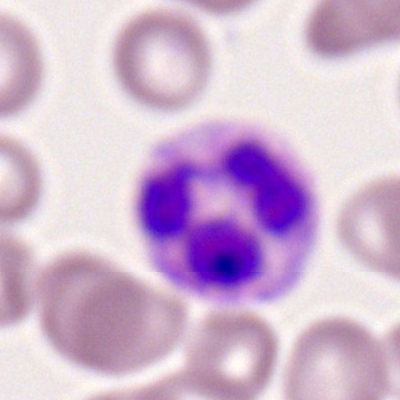 Segmented neutrophil.